Bone marrow aspirate smear.
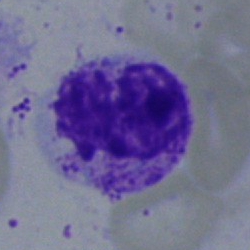{"cell_type": "neutrophil (segmented)", "lineage": "myeloid"}